Brightfield, 40× oil-immersion objective · bone marrow aspirate smear.
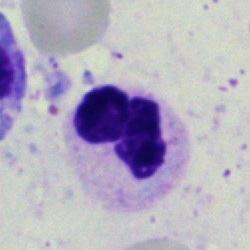

Showing a polymorphonuclear neutrophil.